250 by 250 pixels. Bone marrow aspirate smear: 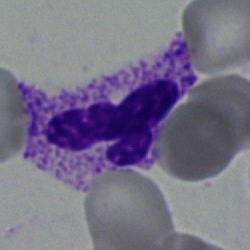Neutrophil (segmented).